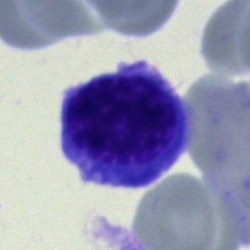

Q: What is shown here?
A: A normoblast.